250×250 px. Bone marrow aspirate smear. Field centered on one cell.
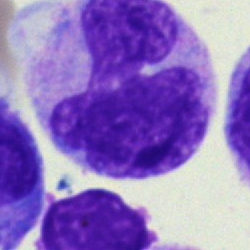Morphological class = monocyte.